Bone marrow smear: 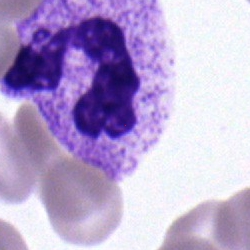
Cell: segmented neutrophil.